Bone marrow smear.
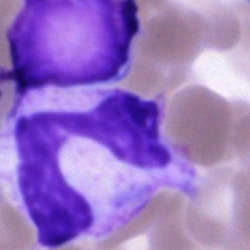 Specimen: bone marrow aspirate smear.
Cell: unidentifiable cell.